Bone marrow aspirate smear
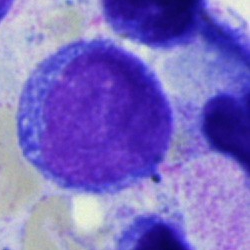
Morphology consistent with a blast cell.